Bone marrow smear; MGG-stained — 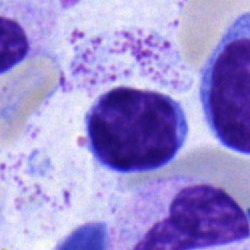
{"cell_type": "lymphocyte", "lineage": "lymphoid"}